250×250. Bone marrow aspirate smear: 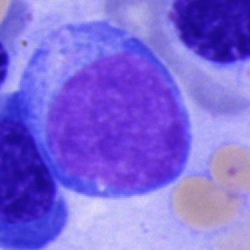

Morphology consistent with a blast.